Brightfield microscopy, 40× oil immersion · 250 by 250 pixels · bone marrow smear
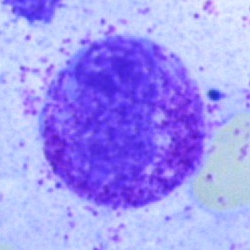Impression → myelocyte.